360×363 px · peripheral blood film: 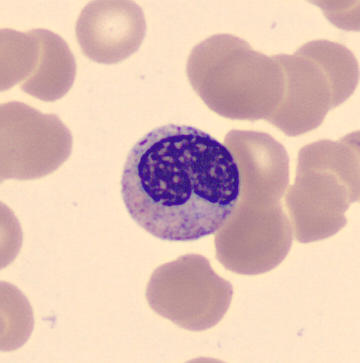Q: What is shown here?
A: It is a metamyelocyte.